Bone marrow smear
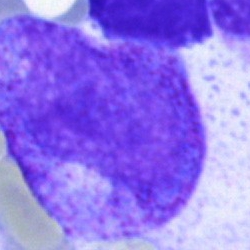
Showing a progranulocyte.